Bone marrow aspirate smear
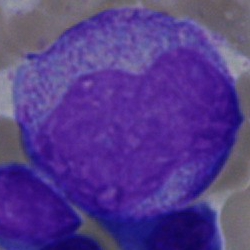
Morphological class = progranulocyte.